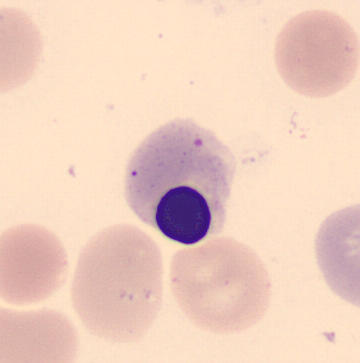
Normoblast.